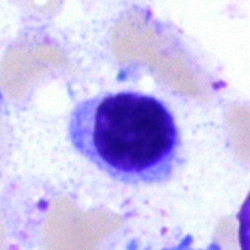 The cell shown is a lymphocyte.